Bone marrow aspirate smear; image size 250×250 — 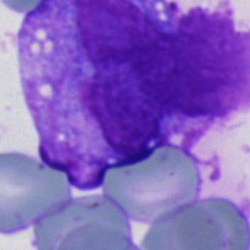 Impression — blast.